Peripheral blood film · 100× oil immersion.
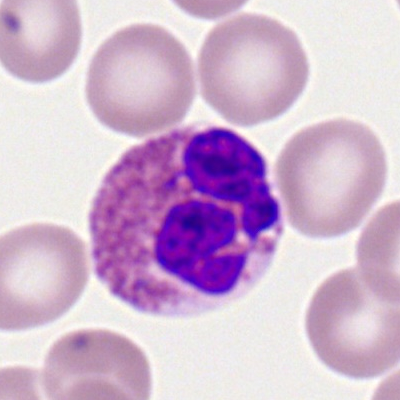

Classification: eosinophilic granulocyte.